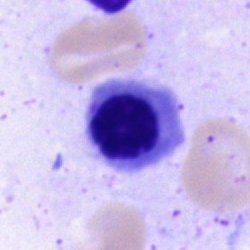 The cell is nucleated red blood cell.